360 by 363 pixels; peripheral blood film: 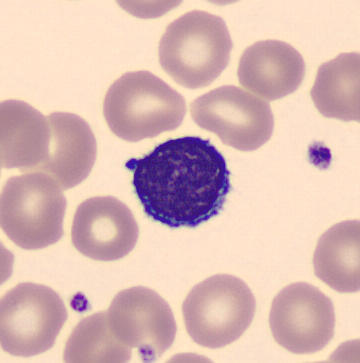
Classification: lymphocyte.